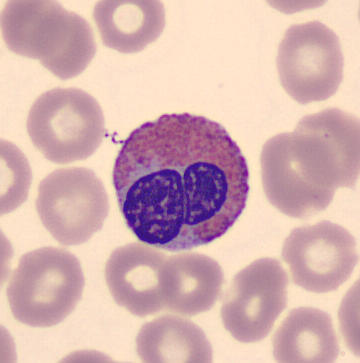Preparation: 360 by 363 pixels; peripheral blood smear.
Cell type: eosinophil.